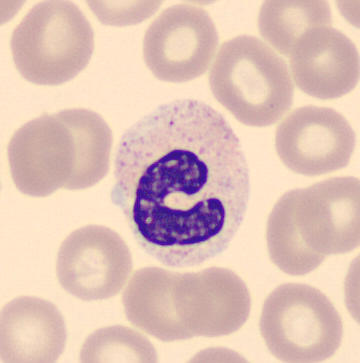Q: Which cell type is shown here?
A: Neutrophil (band).